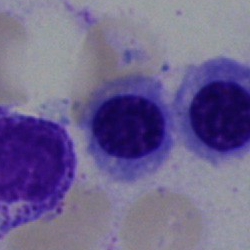

Morphological class = nucleated red cell.